Image size 250×250. Bone marrow smear. Pappenheim-stained:
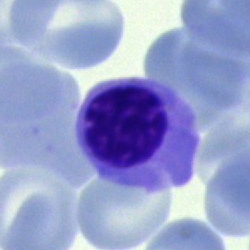

Morphological class — nucleated red blood cell.